Cropped around one cell; bone marrow smear: 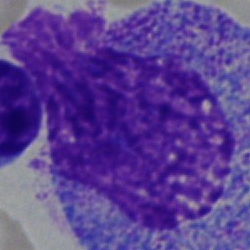

Q: What is shown here?
A: This is a promyelocyte.